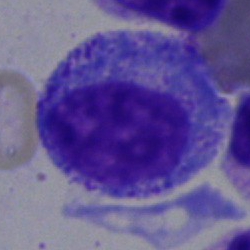
Showing a promyelocyte.